Peripheral blood film · cropped around one cell · Romanowsky stain: 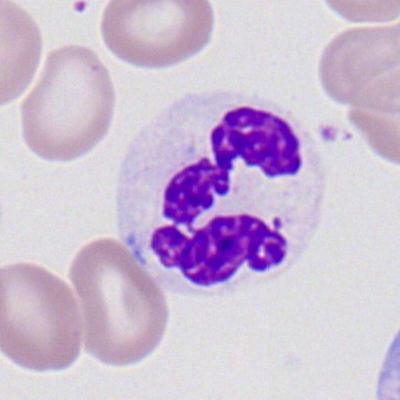 Neutrophil (segmented).